MGG-stained; bone marrow aspirate smear
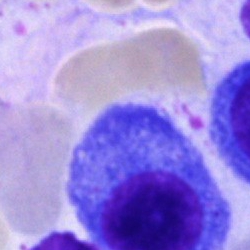This is a plasmacyte.